Bone marrow aspirate smear · 250×250 · brightfield, 40× oil-immersion objective: 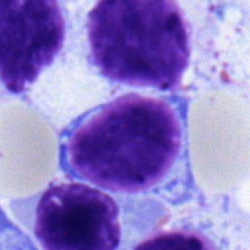Q: What is the morphological classification of this cell?
A: Lymphocyte.